MGG-stained; bone marrow smear — 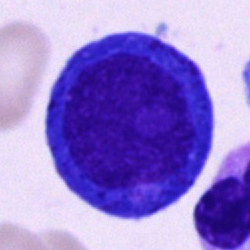Q: What type of cell is this?
A: Proerythroblast.